Bone marrow smear:
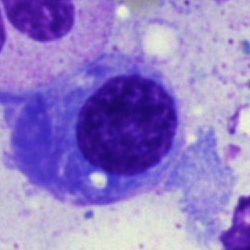
Q: What is the morphological classification of this cell?
A: It is a plasmacyte.